Bone marrow aspirate smear; Pappenheim-stained:
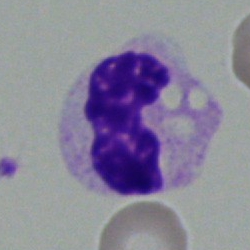
Morphological class — polymorphonuclear neutrophil.